Bone marrow aspirate smear · single-cell crop · 250 by 250 pixels.
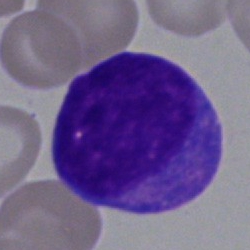

Q: Identify the cell.
A: This is a blast cell.